Brightfield microscopy, 40× oil immersion. Bone marrow aspirate smear:
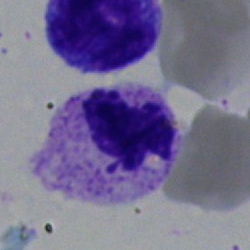 Cell at the center identified as a neutrophil (segmented).